Bone marrow aspirate smear — 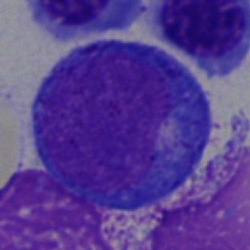 Specimen: bone marrow aspirate smear.
Morphological class: blast cell.